40× oil immersion · bone marrow smear · cropped around one cell: 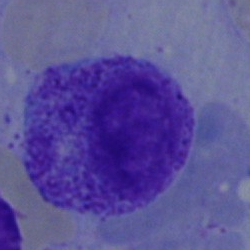

Morphology consistent with a myelocyte.